Peripheral blood film; 400×400 px; cropped around one cell: 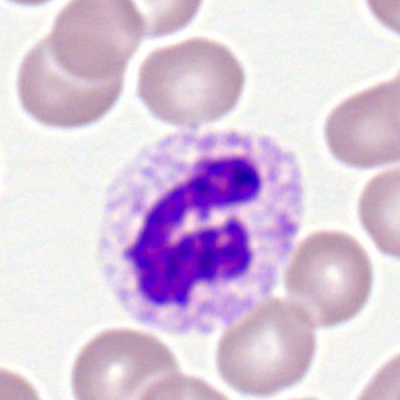Q: What is shown here?
A: It is a segmented neutrophil.